Bone marrow aspirate smear:
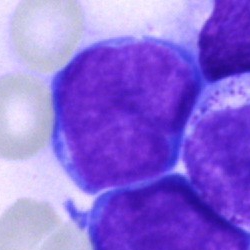 Impression → blast.